Bone marrow aspirate smear · brightfield microscopy, 40× oil immersion
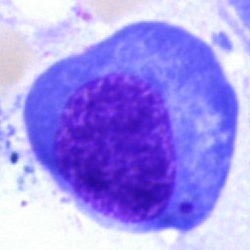

Morphology — erythroblast.